Peripheral blood film. Single-cell crop
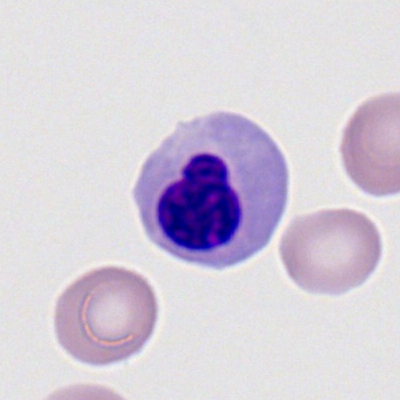

Q: What cell is this?
A: A nucleated red blood cell.